Bone marrow aspirate smear — 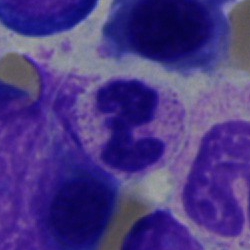
Morphology — segmented neutrophil.